Peripheral blood film.
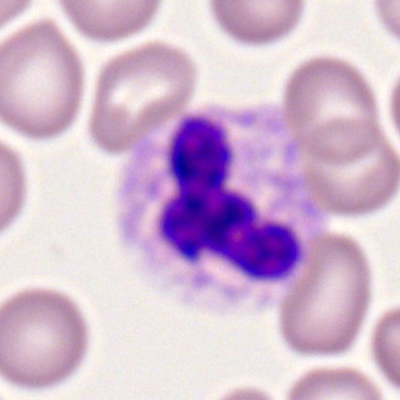 {"cell_type": "polymorphonuclear neutrophil", "lineage": "myeloid"}